250 by 250 pixels · bone marrow aspirate smear · brightfield, 40× oil-immersion objective:
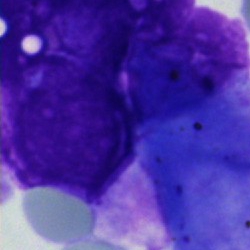

Morphological class: artefact.